Bone marrow smear.
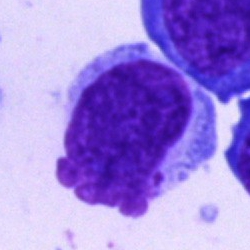

Cell — blast.